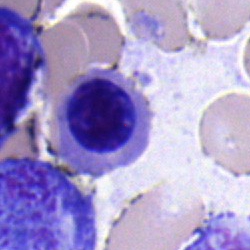

Morphology consistent with a nucleated red blood cell.